Bone marrow aspirate smear — 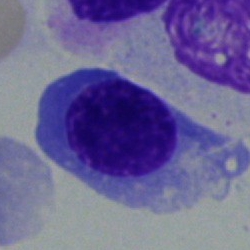 Normoblast.